Peripheral blood smear — 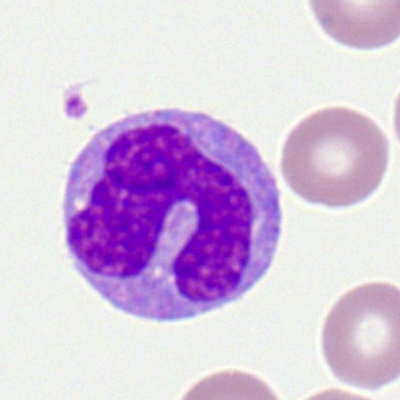Showing a monocyte.